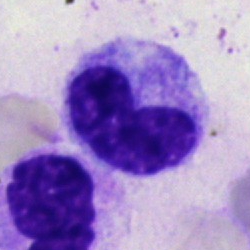

Morphology — band-form neutrophil.